May-Grünwald-Giemsa/Pappenheim stain · bone marrow smear · image size 250×250:
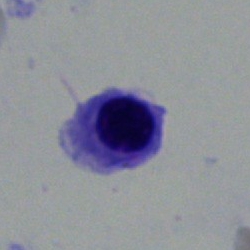
Showing an erythroblast.